Bone marrow smear. May-Grünwald-Giemsa/Pappenheim stain. Brightfield, 40× oil-immersion objective: 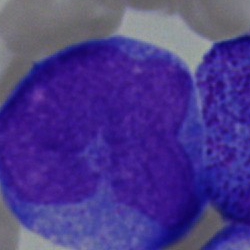

Q: Which cell type is shown here?
A: It is a blast.